Bone marrow aspirate smear; field centered on one cell
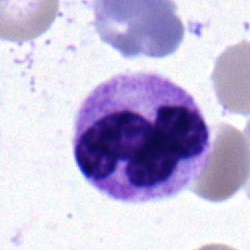

Specimen: bone marrow aspirate smear.
Cell type: neutrophil (segmented).
Lineage: myeloid.